Bone marrow smear · single-cell crop:
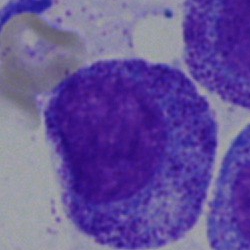
The cell shown is a progranulocyte.